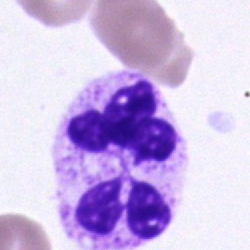 {"cell_type": "neutrophil (segmented)", "lineage": "myeloid"}